Cell of interest centered in the field. Bone marrow smear — 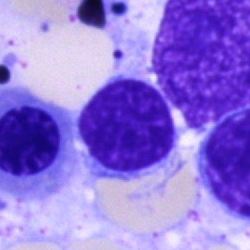

Morphology → artifact.